Peripheral blood film: 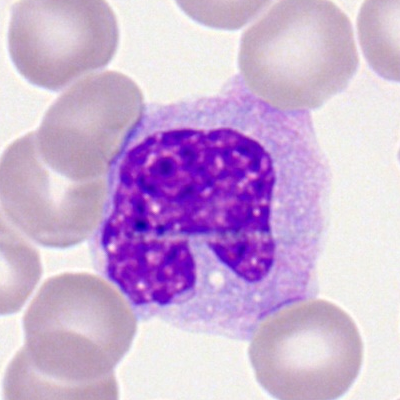
Q: Identify the cell.
A: A monocyte.